40× objective, oil immersion; bone marrow smear — 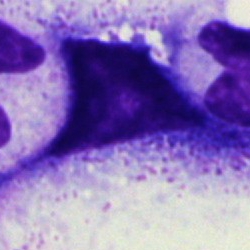 Morphological class — artefact.